Bone marrow aspirate smear · single-cell crop
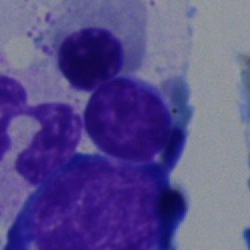 Cell at the center identified as a lymphocyte.